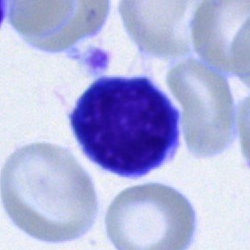Single-cell crop from a bone marrow smear: lymphocyte.